Bone marrow smear · brightfield microscopy, 40× oil immersion:
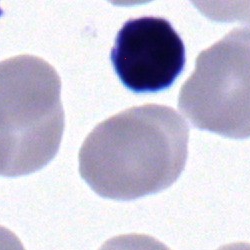
This is a lymphocyte.